Bone marrow aspirate smear
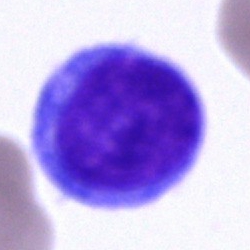
Q: What is shown here?
A: A blast.